Bone marrow smear
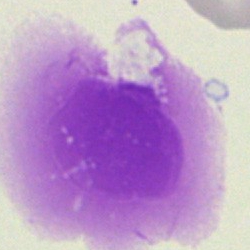

Cell = artifact.